Bone marrow smear:
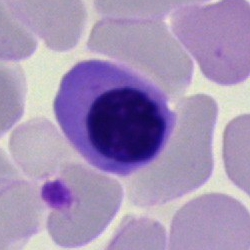

Q: What is shown here?
A: It is an erythroblast.